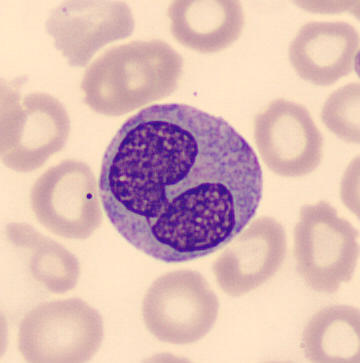
Cell type: monocyte.